Bone marrow smear — 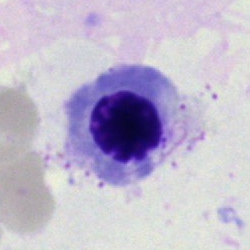 Impression → normoblast.